Bone marrow smear:
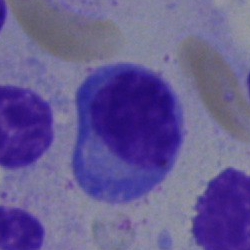Q: What cell is this?
A: Plasmacyte.